250×250 · bone marrow aspirate smear:
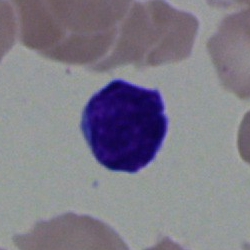 Showing a lymphocyte.